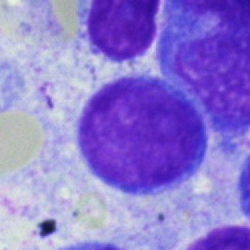
Classification — blast.